Bone marrow aspirate smear.
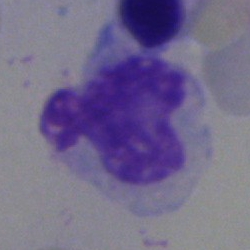 The cell is artifact.